Bone marrow aspirate smear
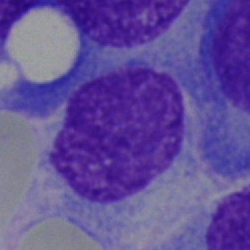 Specimen: bone marrow smear.
Classification: plasmacyte.
Lineage: lymphoid.